Bone marrow aspirate smear · single-cell crop — 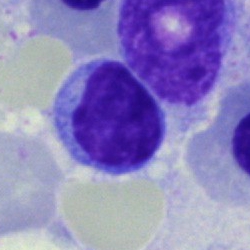

Showing a lymphocyte.